Single-cell crop; bone marrow smear; 40× objective, oil immersion:
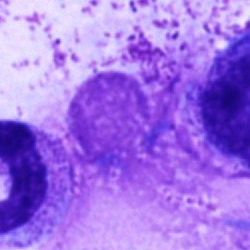Cell = artefact.